Bone marrow smear: 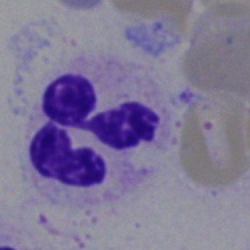
Q: Identify the cell.
A: A polymorphonuclear neutrophil.